Bone marrow aspirate smear: 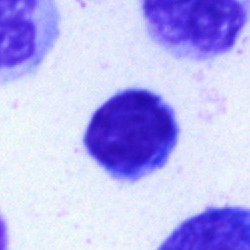 Classification = lymphocyte.